250×250 px · bone marrow aspirate smear: 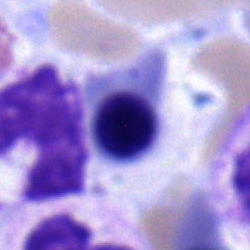 Morphological class = erythroblast.